Bone marrow smear. Field centered on one cell
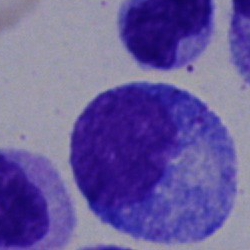Morphology consistent with a progranulocyte.